Brightfield microscopy, 40× oil immersion. Bone marrow aspirate smear — 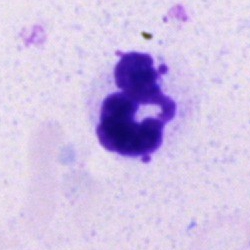
Cell at the center identified as a segmented neutrophil.